Bone marrow aspirate smear. 40× objective, oil immersion — 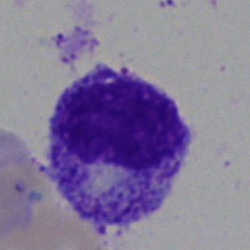 Showing a myelocyte.